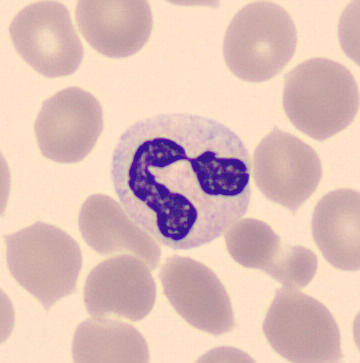

Impression → polymorphonuclear neutrophil.
Acquisition: MGG stain. Imaged on a CellaVision DM96 analyser. Peripheral blood smear.